Bone marrow smear. 250 by 250 pixels:
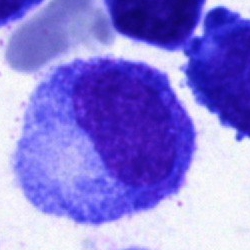Impression → progranulocyte.